Bone marrow aspirate smear — 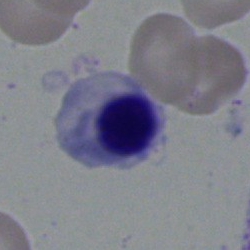
Cell — nucleated red blood cell.